May-Grünwald-Giemsa/Pappenheim stain · 250×250 · bone marrow aspirate smear.
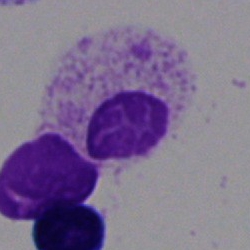
Cell: artifact.